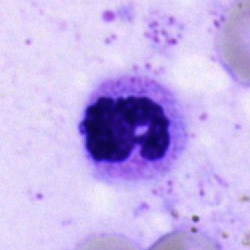
Q: What is shown here?
A: Polymorphonuclear neutrophil.